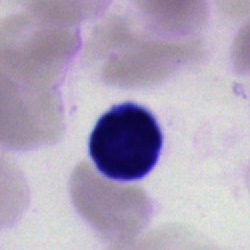

Morphological class = lymphocyte.